Cell of interest centered in the field · 40× objective, oil immersion · bone marrow aspirate smear — 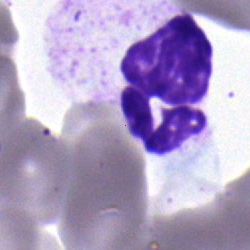Specimen: bone marrow aspirate smear.
Morphological class: segmented neutrophil.